Bone marrow smear; brightfield, 40× oil-immersion objective:
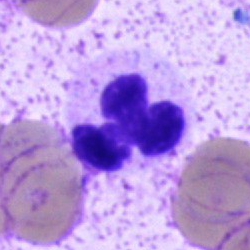 Morphology — polymorphonuclear neutrophil.